Bone marrow smear. Brightfield microscopy, 40× oil immersion. Cropped around one cell:
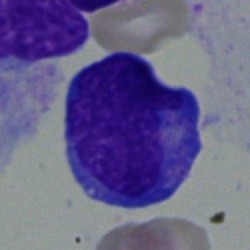Impression — blast.